Peripheral blood film: 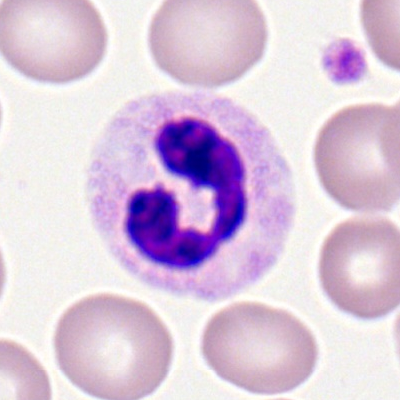

The cell is polymorphonuclear neutrophil.